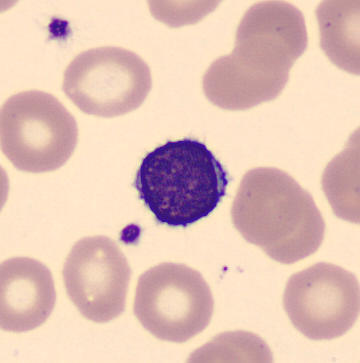 Morphology consistent with a lymphocyte.
Peripheral blood film · imaged on a CellaVision DM96 analyser.